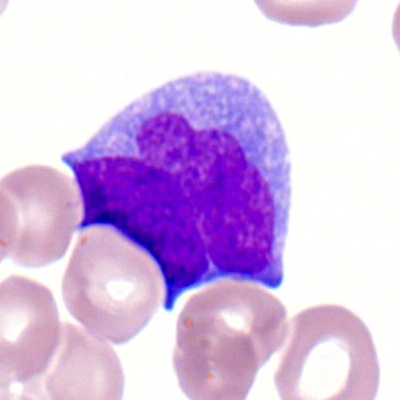

Q: Identify the cell.
A: A myeloblast.